Cropped around one cell · bone marrow aspirate smear · 250×250 px:
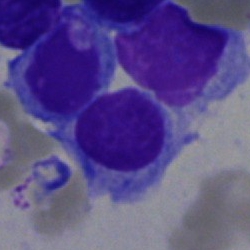 The cell type is lymphocyte.